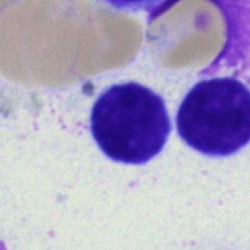

Cell at the center identified as a lymphocyte.